Bone marrow aspirate smear: 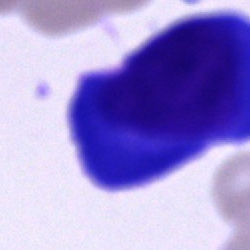
Specimen: bone marrow smear.
Cell type: plasma cell.
Lineage: lymphoid.